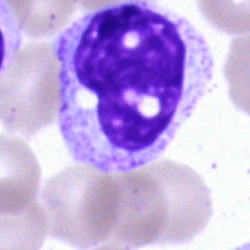

The cell shown is a metamyelocyte.